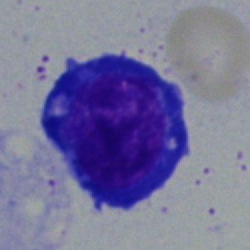
Q: What is shown here?
A: This is a nucleated red blood cell.